Bone marrow aspirate smear · 40× objective, oil immersion: 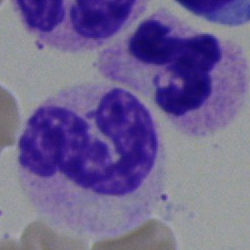
Specimen: bone marrow aspirate smear.
Morphological class: segmented neutrophil.
Lineage: myeloid.